Bone marrow smear
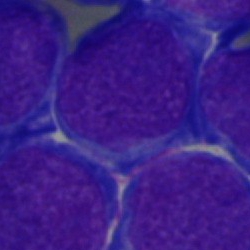

Cell type: blast.